Bone marrow aspirate smear:
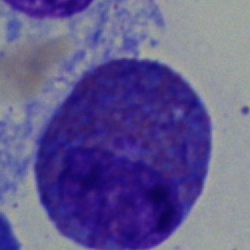
Impression — eosinophil.